Bone marrow aspirate smear: 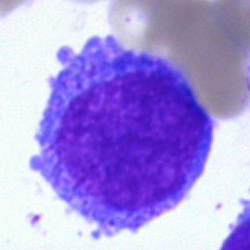 Impression — progranulocyte.